250 by 250 pixels. Bone marrow aspirate smear — 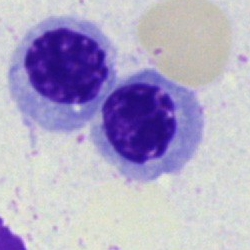Specimen: bone marrow smear.
Morphological class: nucleated red blood cell.